Bone marrow aspirate smear:
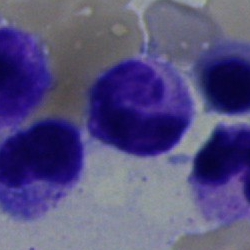 Morphology consistent with a neutrophil (band).